Brightfield, 40× oil-immersion objective · bone marrow smear
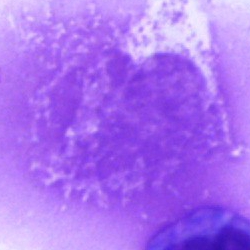Morphology → artifact.